Bone marrow aspirate smear: 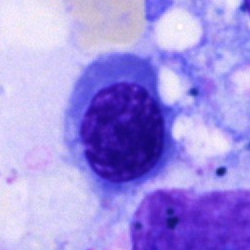Impression → normoblast.